Bone marrow smear
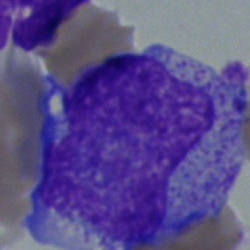 A promyelocyte.